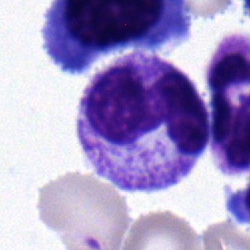Q: What type of cell is this?
A: Neutrophil (band).